Pappenheim-stained; brightfield, 40× oil-immersion objective; bone marrow smear.
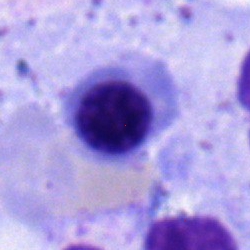
Specimen: bone marrow smear.
Cell: erythroblast.
Lineage: erythroid.